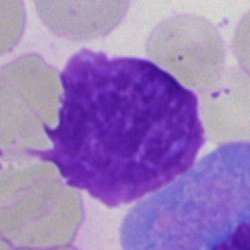 The cell shown is an artifact.